Brightfield microscopy, 40× oil immersion · bone marrow aspirate smear: 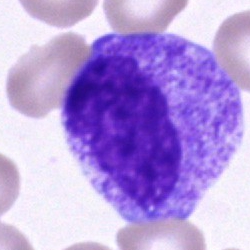 Q: What is shown here?
A: This is a promyelocyte.